Bone marrow smear
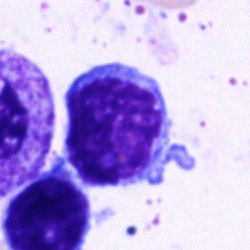
Morphology consistent with a lymphocyte.